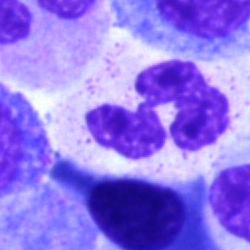Q: What is the morphological classification of this cell?
A: A neutrophil (segmented).